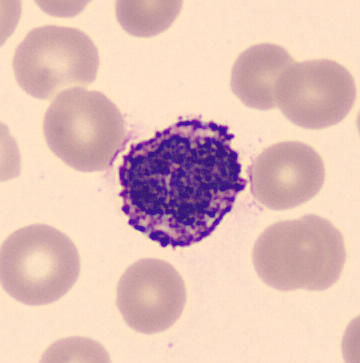

Q: Which cell type is shown here?
A: It is a basophil.